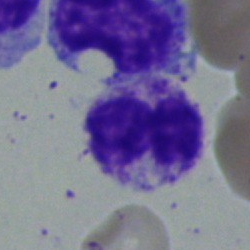

The cell type is polymorphonuclear neutrophil.